Field centered on one cell · bone marrow smear · image size 250×250: 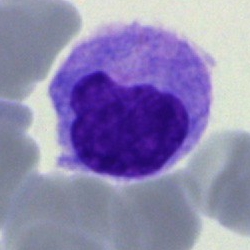 The cell is monocyte.